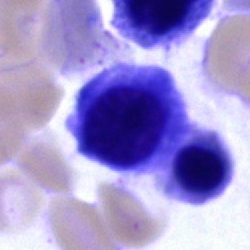
Showing an erythroblast.